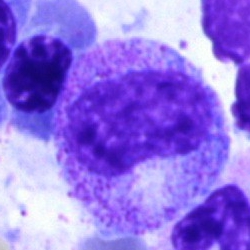Q: What is shown here?
A: A metamyelocyte.